Bone marrow smear.
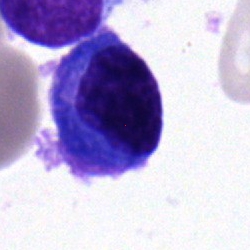Morphology consistent with a plasmacyte.